250×250. May-Grünwald-Giemsa/Pappenheim stain. Bone marrow smear.
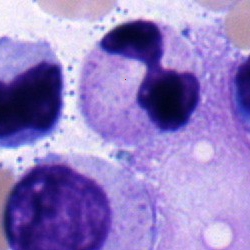

Segmented neutrophil.